Peripheral blood film:
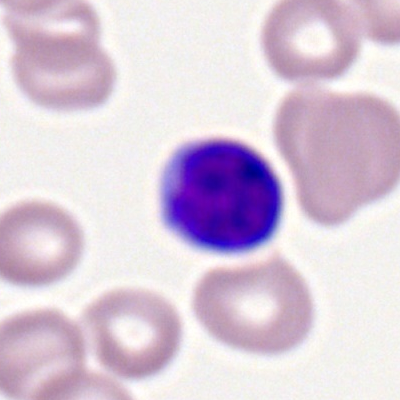

Cell type: lymphocyte.